Pappenheim-stained · 250×250 px · bone marrow smear:
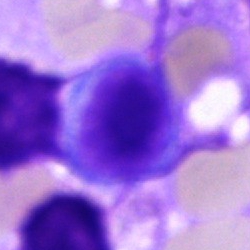

Morphology consistent with a lymphocyte.